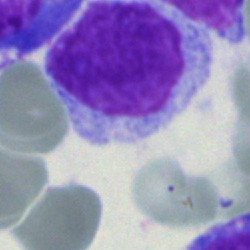

Impression → artifact.